Bone marrow aspirate smear
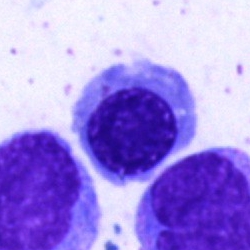A normoblast.